Pappenheim-stained · bone marrow smear · cell of interest centered in the field:
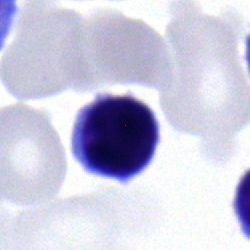
Morphological class: lymphocyte.